Pappenheim-stained · bone marrow smear
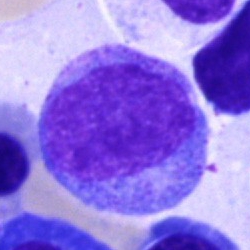Impression — progranulocyte.